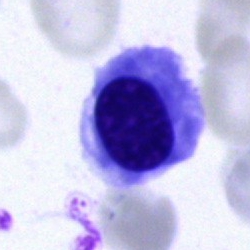
{"cell_type": "erythroblast", "lineage": "erythroid"}